100× objective, oil immersion. Peripheral blood film
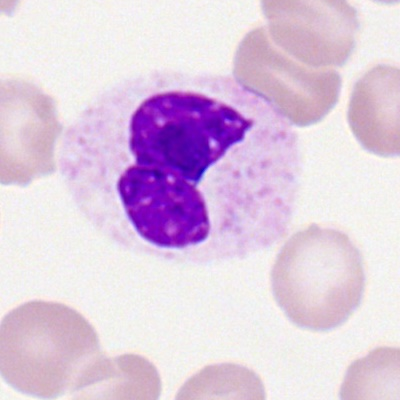

Cell = neutrophil (segmented).